Brightfield, 100× oil-immersion objective; cropped around one cell; peripheral blood film — 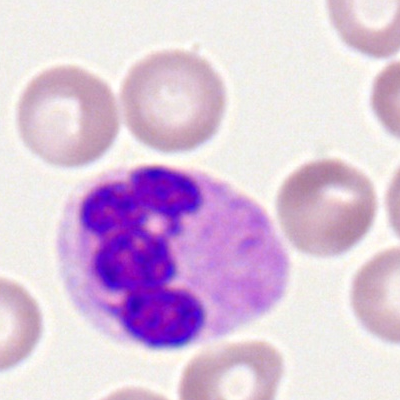 A neutrophil (segmented).